May-Grünwald-Giemsa/Pappenheim stain. Bone marrow aspirate smear: 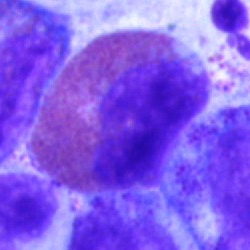
The classification is eosinophilic granulocyte.